Cell of interest centered in the field; bone marrow aspirate smear.
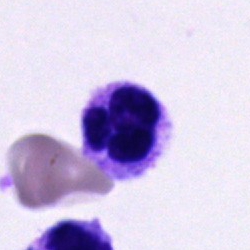

The classification is polymorphonuclear neutrophil.